Bone marrow aspirate smear.
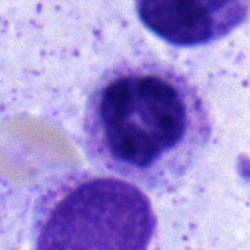

The cell shown is a neutrophil (segmented).